Bone marrow aspirate smear. Single-cell crop — 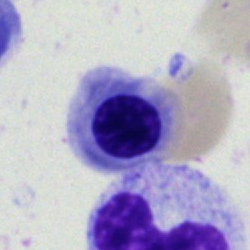
Cell type — erythroblast.